Cell of interest centered in the field · Romanowsky-type stain · peripheral blood smear.
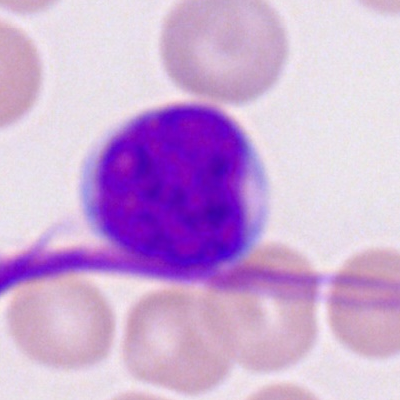Classification = myeloblast.